Bone marrow smear — 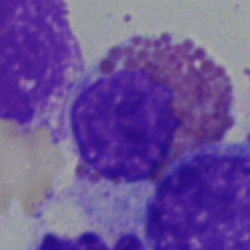

Impression → eosinophilic granulocyte.